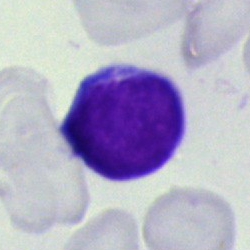Morphology — lymphocyte.